40× objective, oil immersion. Bone marrow smear
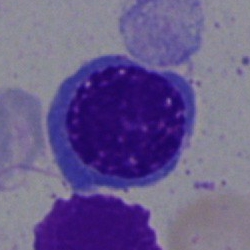 Morphological class — nucleated red blood cell.